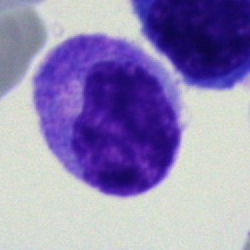The cell is myelocyte.